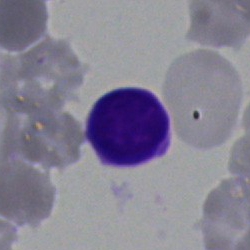 Q: What cell is this?
A: A lymphocyte.